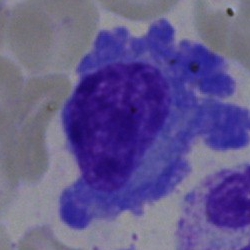

Cell at the center identified as a plasmacyte.